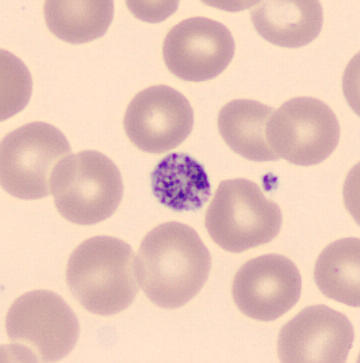 Peripheral blood smear.

A thrombocyte.